Bone marrow smear.
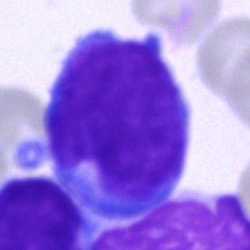 Q: Identify the cell.
A: A blast.